Bone marrow smear · MGG-stained · 250×250
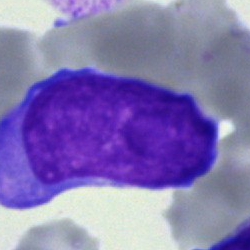
Specimen: bone marrow smear.
Morphological class: blast.